Bone marrow aspirate smear · 250 by 250 pixels — 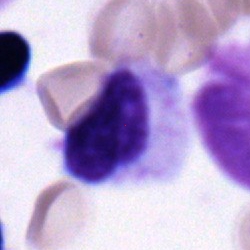Stab cell.